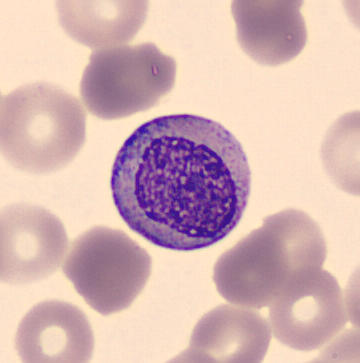

Impression → myelocyte. Peripheral blood smear.